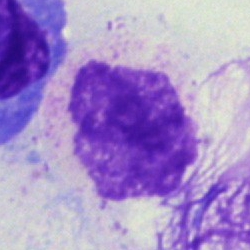
Bone marrow aspirate smear, cell at the center — artefact.